Field centered on one cell · bone marrow aspirate smear:
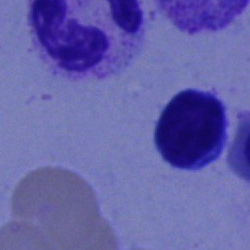

The cell shown is a lymphocyte.